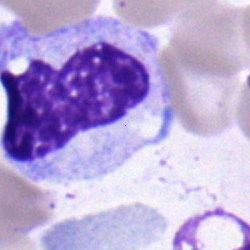Q: What is shown here?
A: Metamyelocyte.